Peripheral blood smear · 400 by 400 pixels
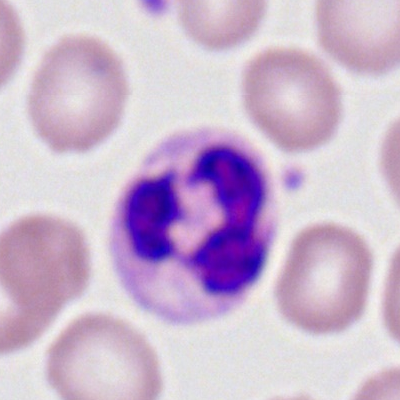
Cell — polymorphonuclear neutrophil.